Bone marrow aspirate smear: 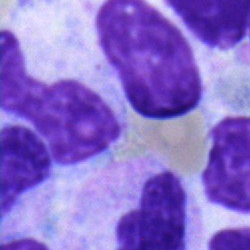
Specimen: bone marrow smear.
Cell type: neutrophil (band).
Lineage: myeloid.